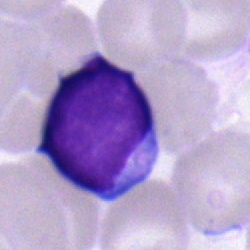 Specimen: bone marrow smear.
Cell type: lymphocyte.